Bone marrow aspirate smear:
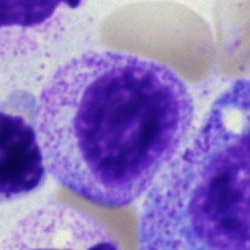A myelocyte.